MGG-stained. Field centered on one cell. Bone marrow aspirate smear — 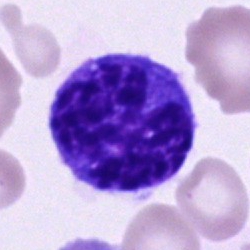
Showing a monocyte.